Brightfield microscopy, 40× oil immersion · bone marrow aspirate smear:
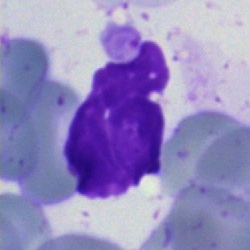
Cell type = artefact.